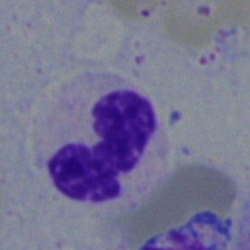 Bone marrow smear showing a polymorphonuclear neutrophil.